Bone marrow aspirate smear.
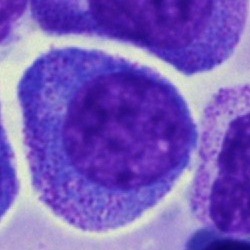
Impression → promyelocyte.